Bone marrow smear. 40× oil immersion. 250×250.
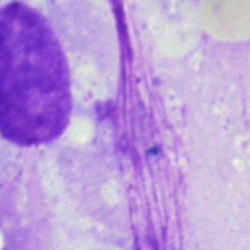 Q: What is shown here?
A: An artefact.